Bone marrow smear. MGG-stained. 40× objective, oil immersion — 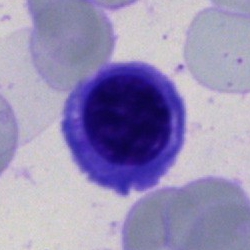
Classification — erythroblast.